Brightfield microscopy, 40× oil immersion; bone marrow aspirate smear; field centered on one cell.
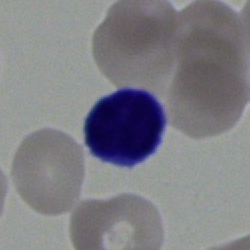
Cell type: lymphocyte.